Bone marrow aspirate smear.
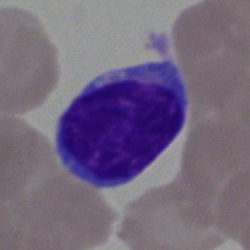
Lymphocyte.